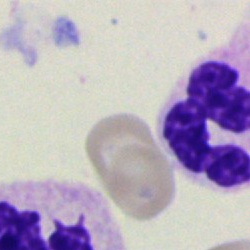 Polymorphonuclear neutrophil.